Brightfield, 40× oil-immersion objective · bone marrow aspirate smear — 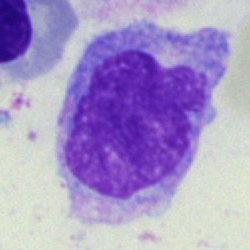 Q: Which cell type is shown here?
A: A monocyte.